Bone marrow smear. 250×250: 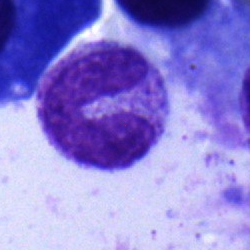

Cell: neutrophil (band).